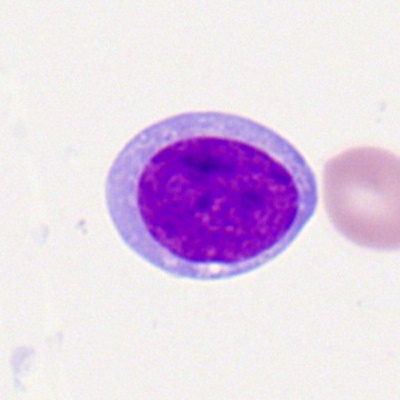

Cell: typical lymphocyte.